Brightfield, 40× oil-immersion objective. Bone marrow smear: 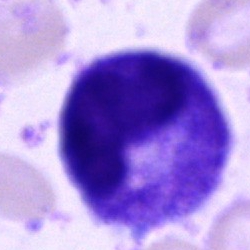 Morphology → promyelocyte.